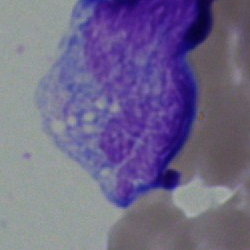

The cell type is blast.